Bone marrow smear: 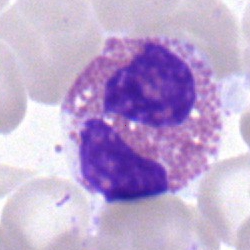Cell at the center identified as an eosinophilic granulocyte.